Bone marrow aspirate smear — 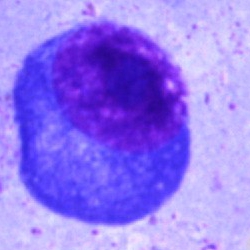
Q: Identify the cell.
A: Plasmacyte.